Bone marrow aspirate smear:
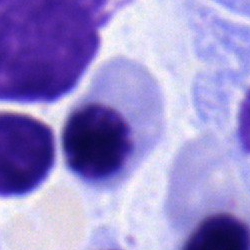
Nucleated red cell.